Bone marrow aspirate smear. 40× oil immersion. Cropped around one cell.
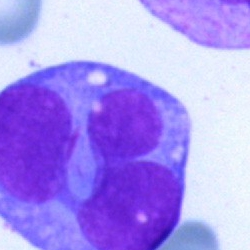The morphological class is blast.